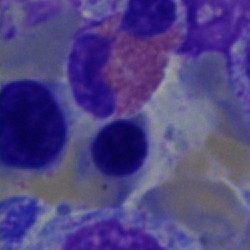An eosinophil on a bone marrow smear.